Single-cell crop · bone marrow aspirate smear:
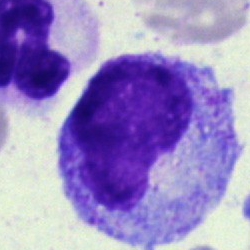

Cell type = progranulocyte.